Brightfield, 40× oil-immersion objective · bone marrow smear:
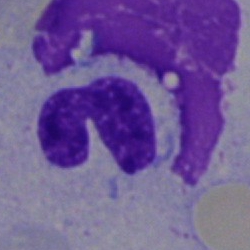 Q: What is the morphological classification of this cell?
A: Neutrophil (segmented).